40× oil immersion; bone marrow smear: 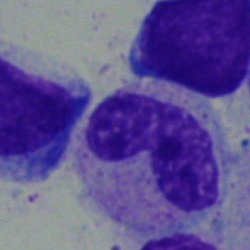The cell is band neutrophil.